Peripheral blood film:
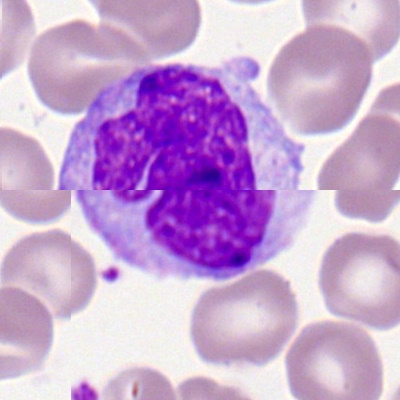
Cell at the center identified as a monocyte.